Bone marrow aspirate smear.
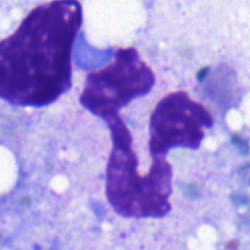Morphological class = segmented neutrophil.